Bone marrow aspirate smear. May-Grünwald-Giemsa stain
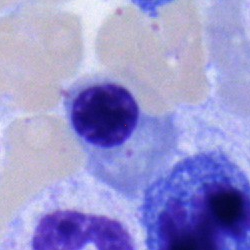 Cell: normoblast.